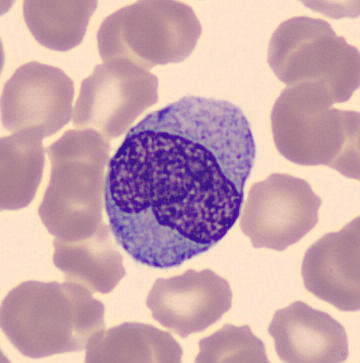Morphology → monocyte. Image: Peripheral blood smear.